Bone marrow aspirate smear.
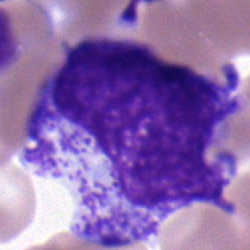 Q: What cell is this?
A: It is a myelocyte.